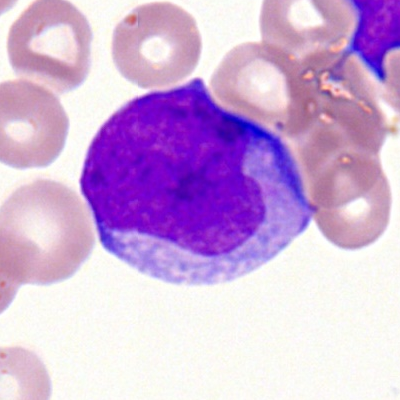
Cell at the center identified as a myeloblast.